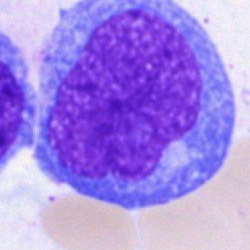
Q: What cell is this?
A: A blast.